Bone marrow aspirate smear:
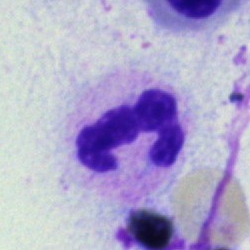

Classification: neutrophil (segmented).